Bone marrow smear.
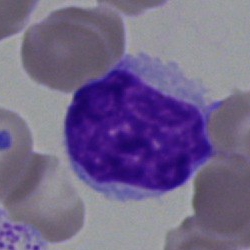Cell: lymphocyte.